250×250 px · bone marrow aspirate smear · 40× oil immersion
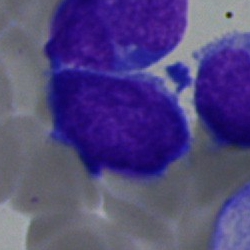

The cell shown is a blast.